Peripheral blood film.
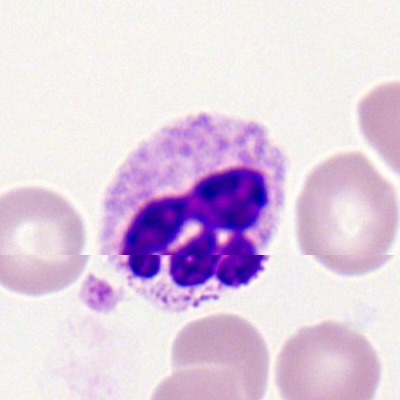
The cell shown is a polymorphonuclear neutrophil.